Bone marrow smear. 40× objective, oil immersion. Single-cell crop.
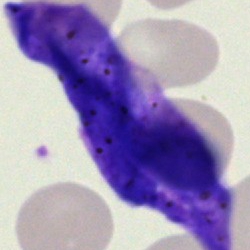

The cell type is artefact.